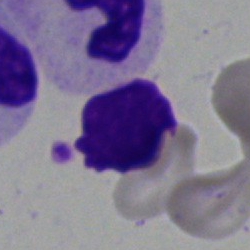 Specimen: bone marrow smear.
Classification: artefact.